Bone marrow aspirate smear
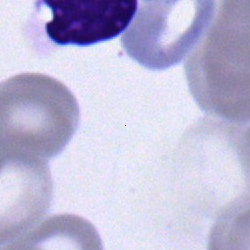Cell at the center identified as a lymphocyte.